Bone marrow aspirate smear — 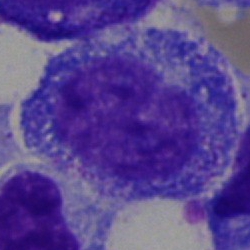
A promyelocyte.